Bone marrow aspirate smear: 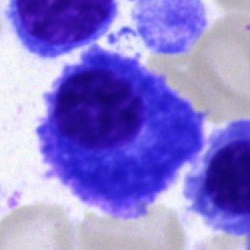The cell shown is a plasmacyte.